Peripheral blood smear · May Grünwald-Giemsa stain.
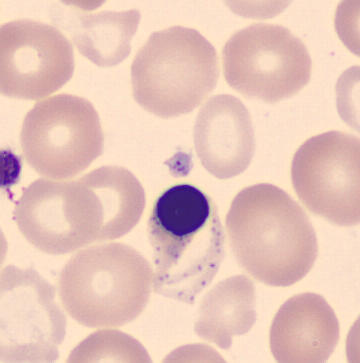 Specimen: peripheral blood film.
Classification: nucleated red blood cell.